Bone marrow smear:
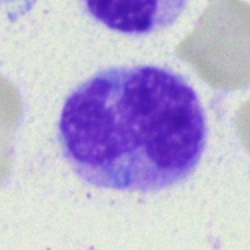
Cell = monocyte.